Bone marrow aspirate smear:
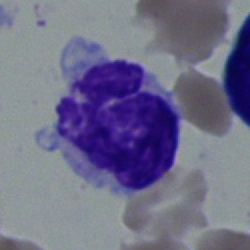
This is a monocyte.